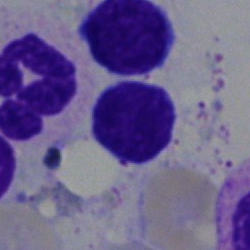

Specimen: bone marrow smear.
Morphological class: lymphocyte.